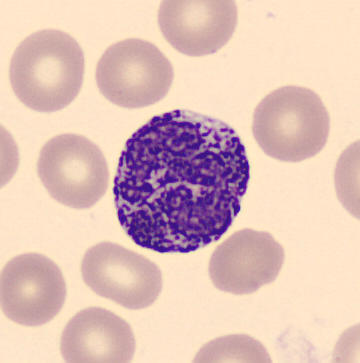 Peripheral blood film. Identified as a basophil.